Bone marrow smear: 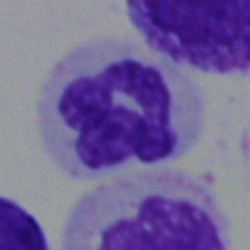 Cell type — polymorphonuclear neutrophil.